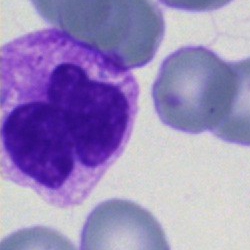 Morphological class: polymorphonuclear neutrophil.